Image size 250×250; bone marrow aspirate smear — 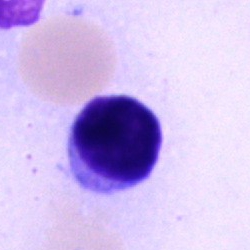Morphology consistent with a lymphocyte.